Bone marrow smear: 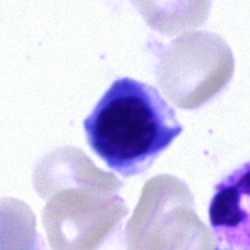 Normoblast.